Bone marrow aspirate smear:
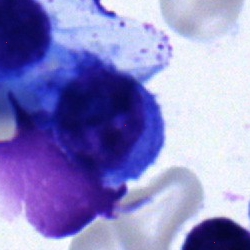

A lymphocyte.